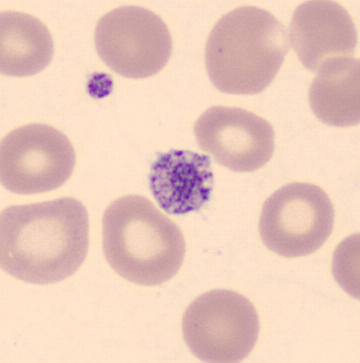

Specimen: peripheral blood film.
Cell type: thrombocyte.
Acquisition: 360 by 363 pixels. Imaged on a CellaVision DM96 analyser.